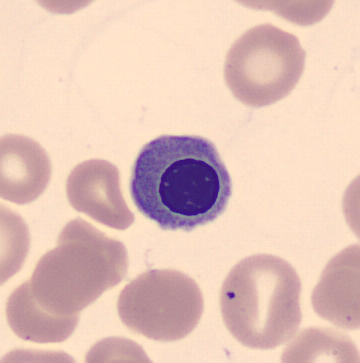Morphological class = erythroblast. Preparation: MGG stain · peripheral blood film.